Bone marrow smear: 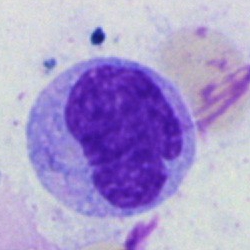

The classification is monocyte.